Bone marrow aspirate smear; May-Grünwald-Giemsa stain
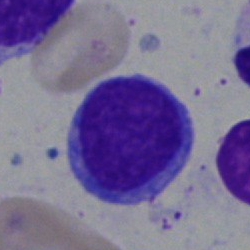

Classification — lymphocyte.